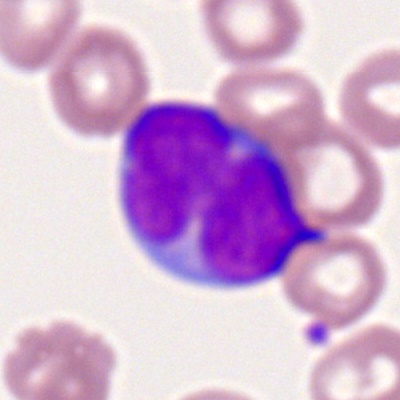 Myeloid blast.